Bone marrow smear — 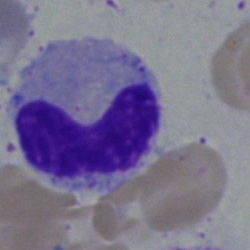

Showing a stab cell.